Peripheral blood smear. Single-cell crop.
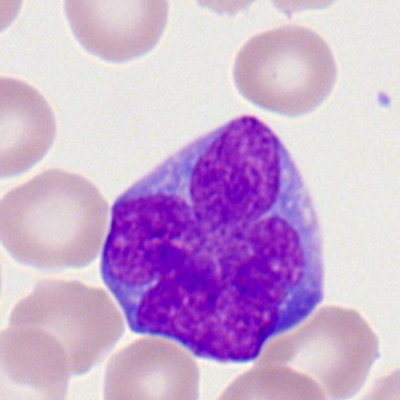Q: What is shown here?
A: This is a myeloblast.